Bone marrow aspirate smear: 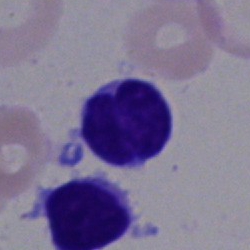The classification is lymphocyte.